Image size 250×250; bone marrow aspirate smear
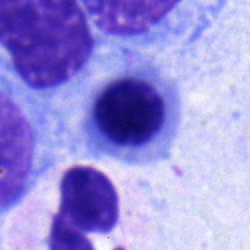 Erythroblast.